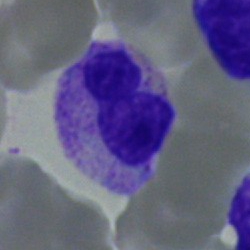Cell type = band-form neutrophil.